Bone marrow smear:
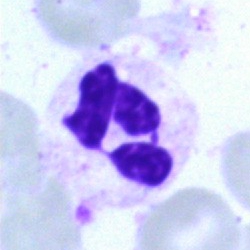

Cell: neutrophil (segmented).